Bone marrow aspirate smear: 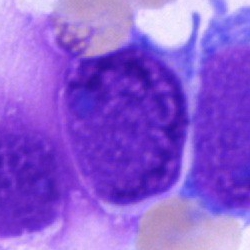
Showing an artifact.